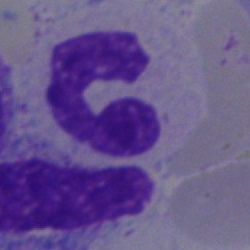

Morphology — segmented neutrophil.